Bone marrow smear — 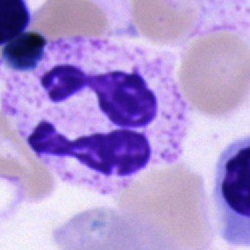

Specimen: bone marrow aspirate smear.
Cell type: neutrophil (segmented).
Lineage: myeloid.